Bone marrow smear:
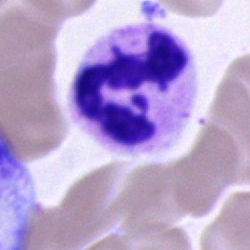

Impression → neutrophil (segmented).